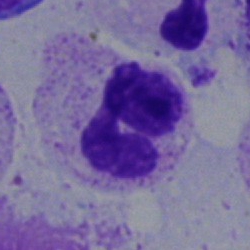
The cell shown is a segmented neutrophil.